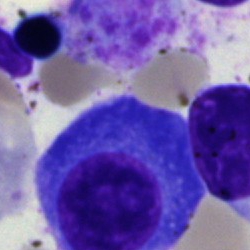 Morphology → plasmacyte.